Bone marrow aspirate smear — 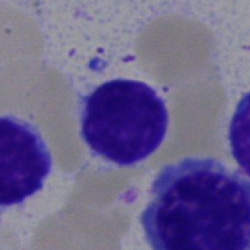
Impression — lymphocyte.